Bone marrow smear · MGG-stained · 40× oil immersion:
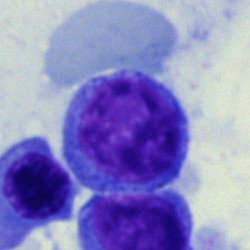

Cell at the center identified as a lymphocyte.